Bone marrow smear: 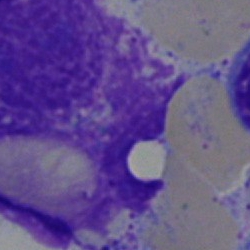
Q: What is shown here?
A: This is an artifact.